Field centered on one cell; peripheral blood film:
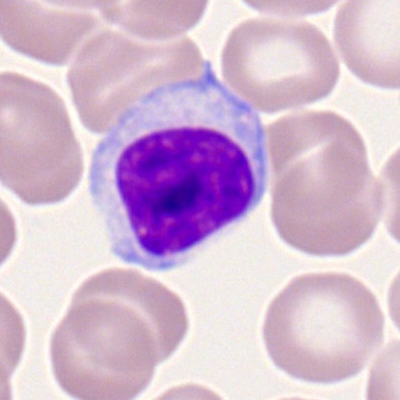A typical lymphocyte.